Brightfield microscopy, 40× oil immersion. Image size 250×250. Bone marrow smear — 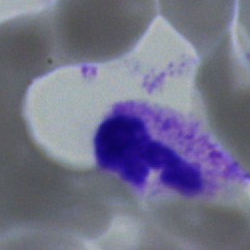

Q: What is the morphological classification of this cell?
A: Neutrophil (segmented).